Field centered on one cell · bone marrow smear · 250×250 px.
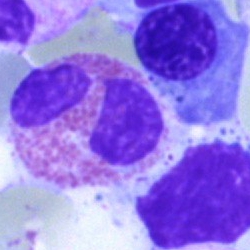
{"cell_type": "eosinophil", "lineage": "myeloid"}